Bone marrow smear: 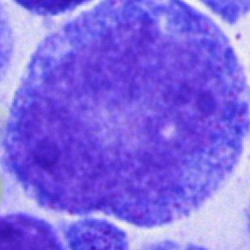Morphology consistent with a progranulocyte.